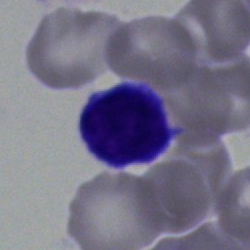

Cell at the center identified as a lymphocyte.